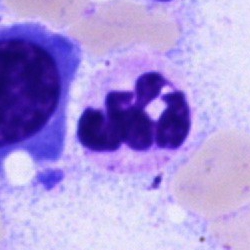 The morphological class is polymorphonuclear neutrophil.